Brightfield, 40× oil-immersion objective; bone marrow aspirate smear; cropped around one cell.
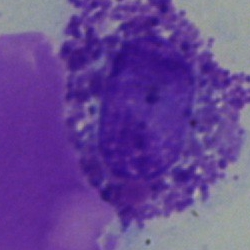

Morphology — other cell.